Peripheral blood smear — 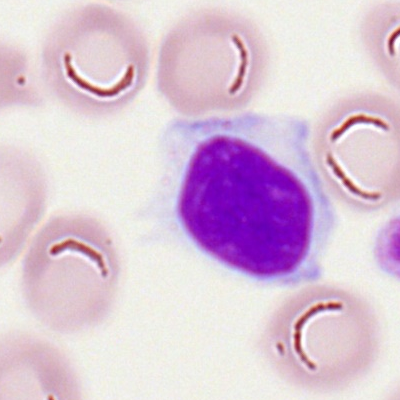

The cell is typical lymphocyte.